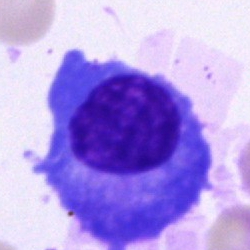 This is a plasma cell.